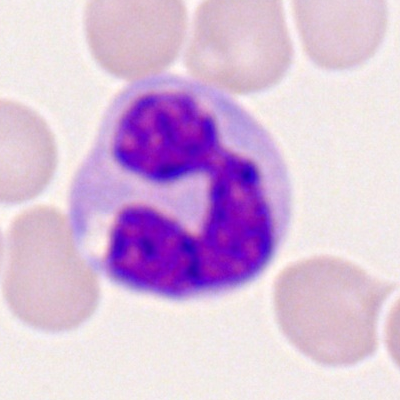

A monocyte.